250 by 250 pixels · MGG-stained · bone marrow aspirate smear — 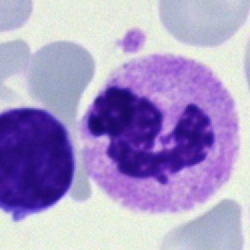 {"cell_type": "polymorphonuclear neutrophil", "lineage": "myeloid"}